Bone marrow smear: 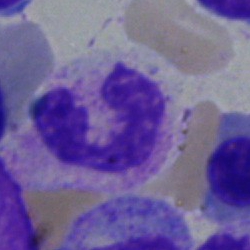
The cell type is neutrophil (segmented).